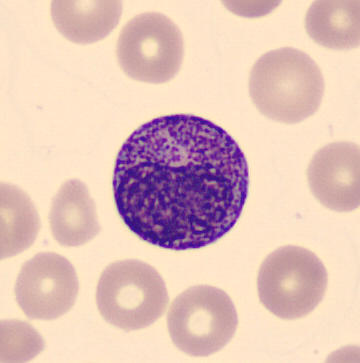
Preparation: Peripheral blood smear · single-cell crop.

Q: What is the morphological classification of this cell?
A: A progranulocyte.